Bone marrow aspirate smear: 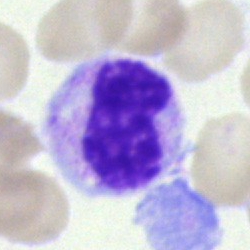 This is a metamyelocyte.